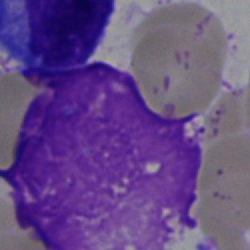
The morphological class is artifact.